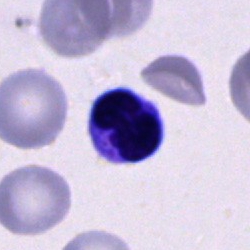
Specimen: bone marrow smear.
Cell type: unidentifiable cell.